Brightfield, 40× oil-immersion objective; May-Grünwald-Giemsa stain; bone marrow smear
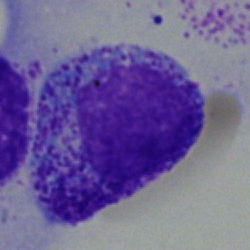
Specimen: bone marrow smear.
Cell: myelocyte.
Lineage: myeloid.